Bone marrow smear
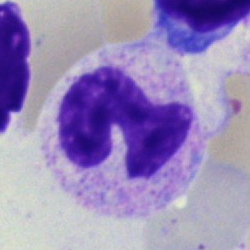

The cell type is band-form neutrophil.